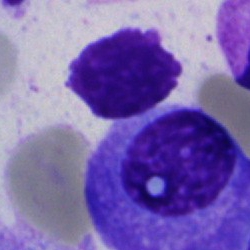

A plasmacyte on a bone marrow smear.